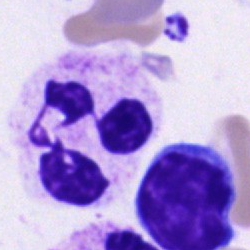
Bone marrow aspirate smear, cell at the center — segmented neutrophil.